Bone marrow smear · 250×250 px · Pappenheim-stained.
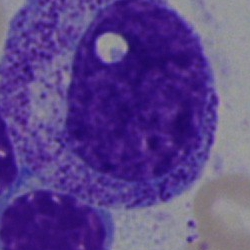

Specimen: bone marrow smear.
Classification: myelocyte.